Bone marrow aspirate smear.
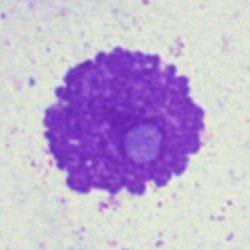
Showing an artifact.